Bone marrow aspirate smear
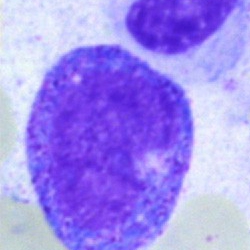Specimen: bone marrow aspirate smear.
Morphological class: promyelocyte.